Bone marrow aspirate smear — 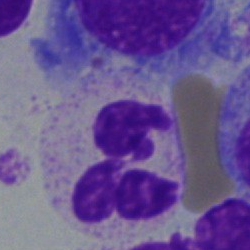

Segmented neutrophil.